Bone marrow smear. May-Grünwald-Giemsa/Pappenheim stain. Brightfield microscopy, 40× oil immersion — 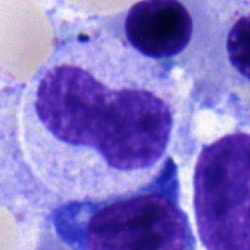
{"cell_type": "band-form neutrophil"}